100× oil immersion · peripheral blood smear · Romanowsky-type stain
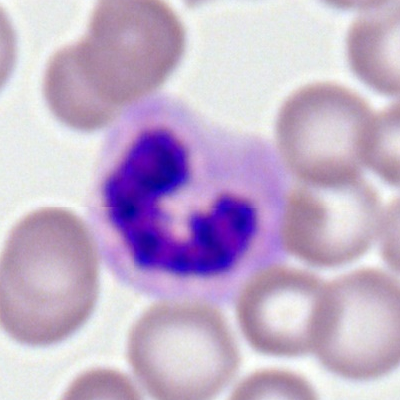

A neutrophil (segmented).